Cell of interest centered in the field · bone marrow smear: 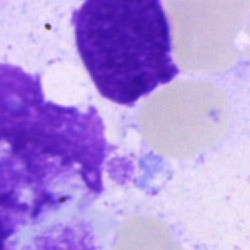
Morphology → artefact.